Bone marrow aspirate smear — 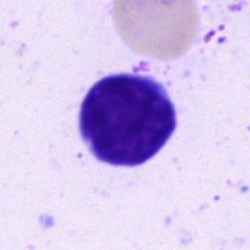Cell at the center identified as a lymphocyte.